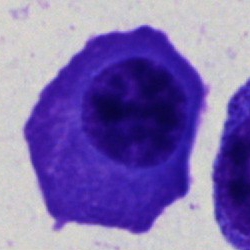 Cell type — plasmacyte.